May-Grünwald-Giemsa stain · bone marrow smear: 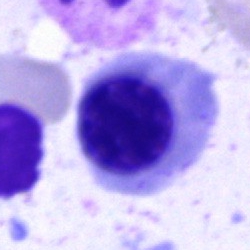 {"cell_type": "erythroblast"}